Single-cell crop. Pappenheim-stained. Bone marrow aspirate smear — 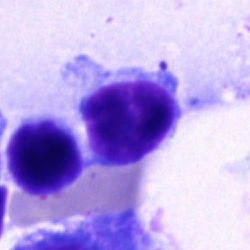 Q: What type of cell is this?
A: Lymphocyte.